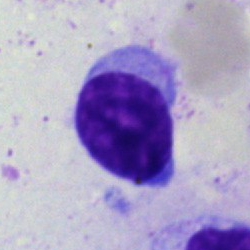

Cell: lymphocyte.